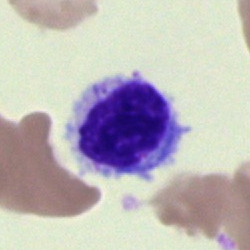This is a lymphocyte.